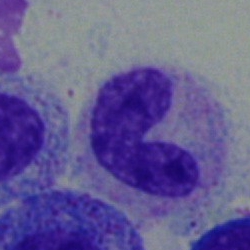 Cell: stab cell.